250×250. Brightfield microscopy, 40× oil immersion. Bone marrow smear.
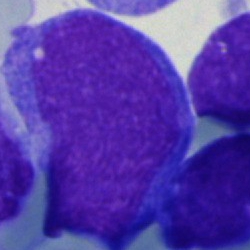Blast.